Peripheral blood film; cropped around one cell; imaged on a CellaVision DM96 analyser
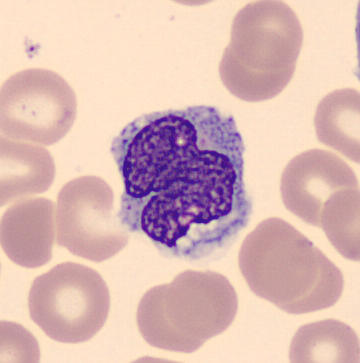Specimen: peripheral blood smear.
Cell: monocyte.